Bone marrow aspirate smear: 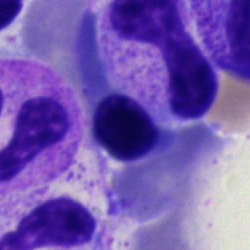A normoblast.